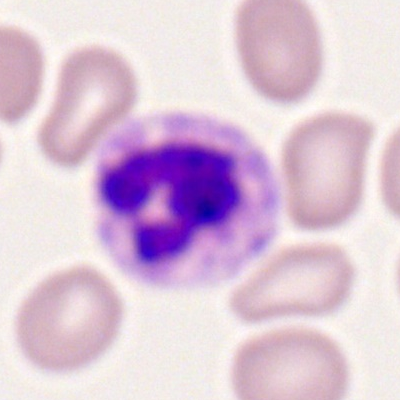

This is a polymorphonuclear neutrophil.